Bone marrow smear.
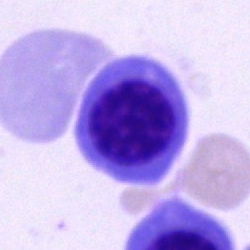
Specimen: bone marrow aspirate smear.
Classification: erythroblast.
Lineage: erythroid.